Bone marrow smear; single-cell crop.
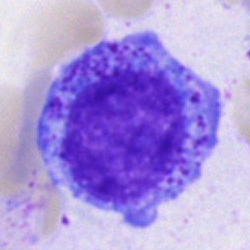
Morphological class = progranulocyte.